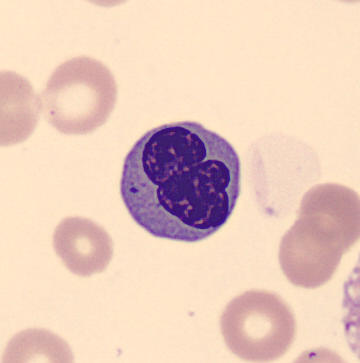
Identified as a normoblast.

Image: Peripheral blood film. Single-cell crop.